M8 digital microscope (Precipoint), 100× oil immersion · peripheral blood smear: 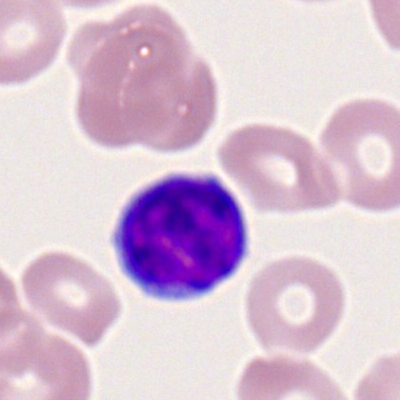

The morphological class is lymphocyte.